Bone marrow aspirate smear.
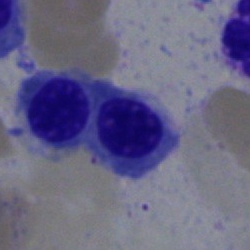
Q: What cell is this?
A: Normoblast.